Cropped around one cell; peripheral blood smear — 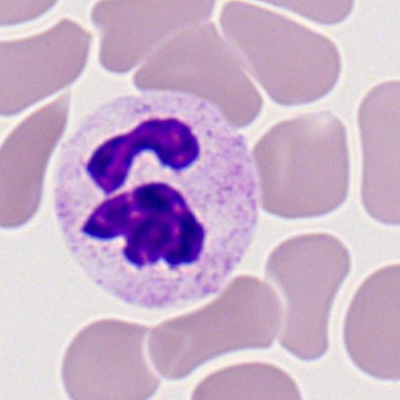

Impression → segmented neutrophil.